Brightfield, 40× oil-immersion objective. Bone marrow smear — 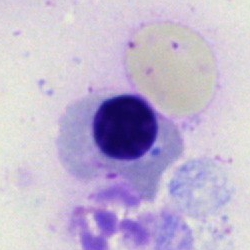Specimen: bone marrow aspirate smear.
Classification: nucleated red blood cell.